Bone marrow aspirate smear
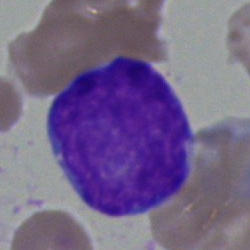
Cell at the center identified as a blast.